Bone marrow aspirate smear
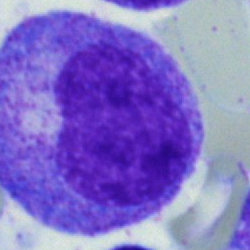
Classification — promyelocyte.